Field centered on one cell. MGG-stained. Bone marrow smear — 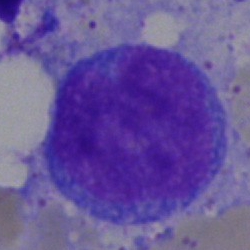 Morphology — pronormoblast.